Bone marrow smear: 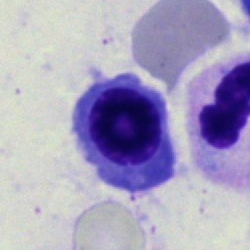 Cell: nucleated red cell.